Bone marrow aspirate smear. Brightfield, 40× oil-immersion objective. 250×250 px
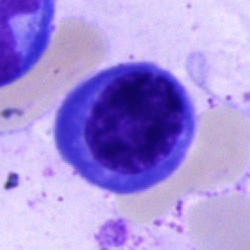A nucleated red cell.